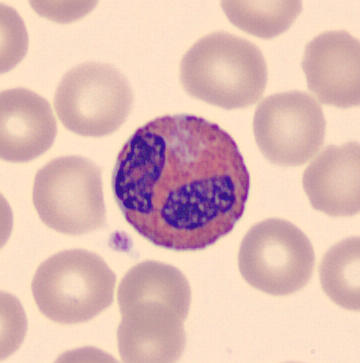 Image: MGG stain · peripheral blood smear.

Q: Which cell type is shown here?
A: It is an eosinophil.